Bone marrow smear — 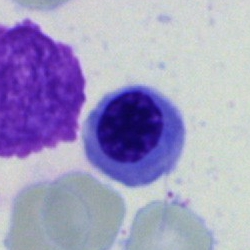 This is a nucleated red cell.